Brightfield, 40× oil-immersion objective; bone marrow smear: 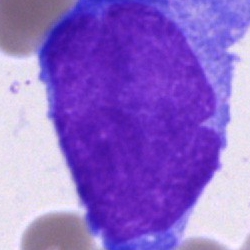{"cell_type": "blast cell"}